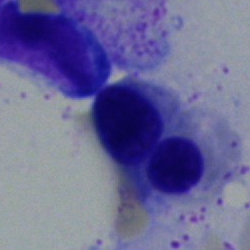 The morphological class is erythroblast.